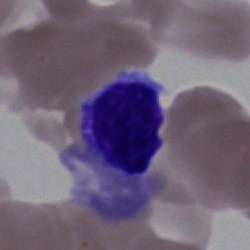 Single-cell crop from a bone marrow smear: polymorphonuclear neutrophil.